40× oil immersion. Bone marrow smear.
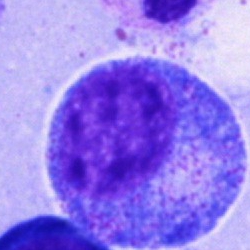Morphology — progranulocyte.